Romanowsky-stained; peripheral blood smear
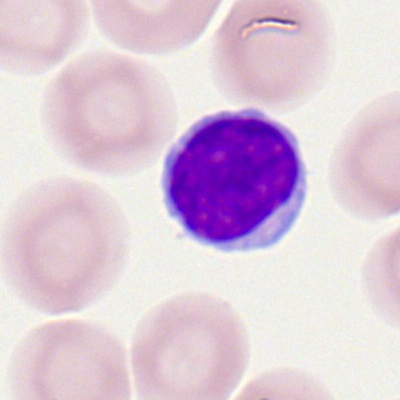
Cell = lymphocyte.